Single-cell crop; bone marrow aspirate smear.
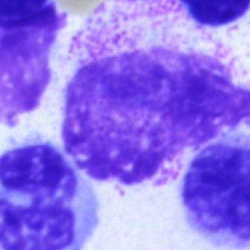

The cell shown is an artifact.